Cell of interest centered in the field; bone marrow smear
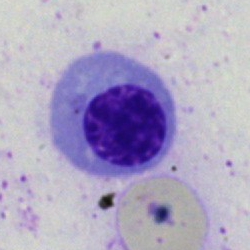Q: Which cell type is shown here?
A: This is a nucleated red cell.